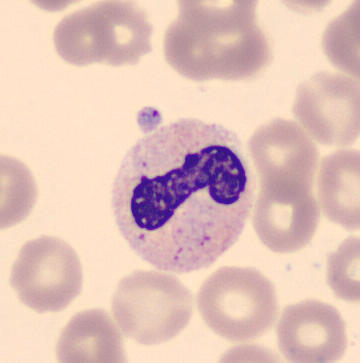Identified as a band-form neutrophil. Peripheral blood film. May-Grünwald-Giemsa-stained.